Bone marrow smear — 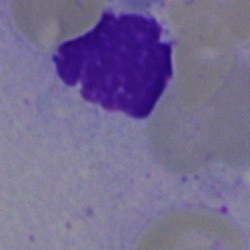 The classification is artifact.